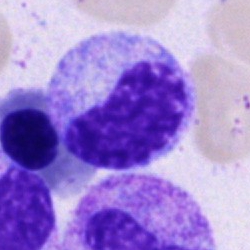
Morphology — metamyelocyte.